Bone marrow smear.
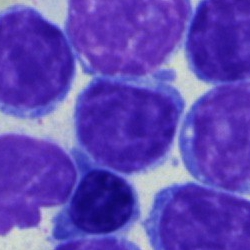Cell type: lymphocyte.